Bone marrow smear — 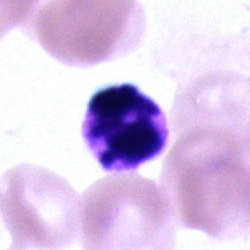Cell type: polymorphonuclear neutrophil.